Cropped around one cell. Bone marrow aspirate smear:
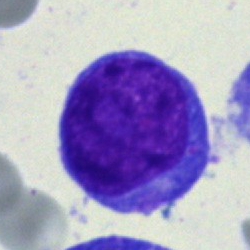

Q: What is the morphological classification of this cell?
A: This is a blast.